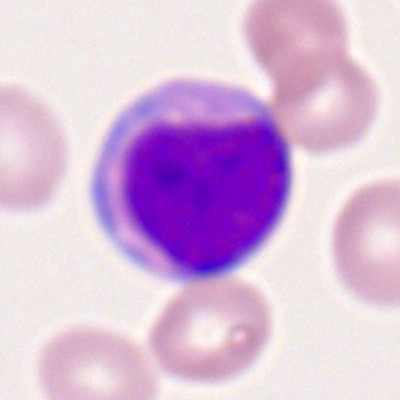Classification = myeloid blast.